Bone marrow smear:
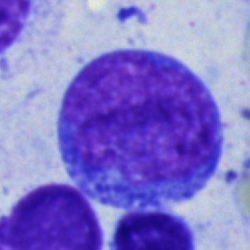

Q: Which cell type is shown here?
A: A blast.